Bone marrow aspirate smear — 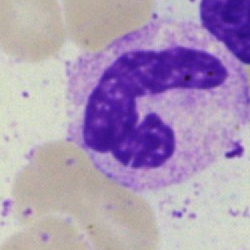
Morphology consistent with a polymorphonuclear neutrophil.